Bone marrow aspirate smear: 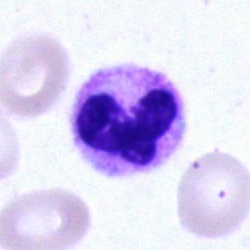
Specimen: bone marrow smear.
Cell: segmented neutrophil.